MGG-stained; bone marrow smear: 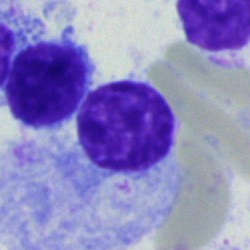Q: What is shown here?
A: An artifact.